Bone marrow aspirate smear; field centered on one cell:
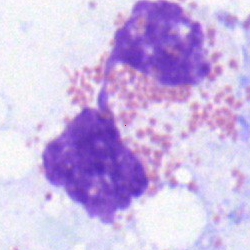

Morphological class = eosinophilic granulocyte.